Bone marrow aspirate smear — 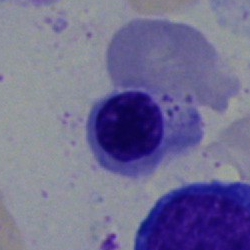

Classification = nucleated red blood cell.